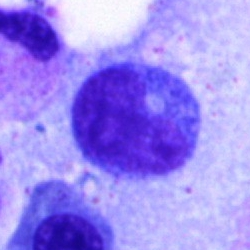Cell at the center identified as a lymphocyte.